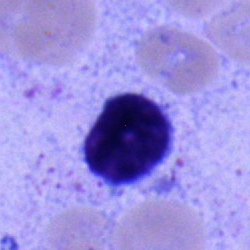
Morphology → lymphocyte.